Bone marrow aspirate smear:
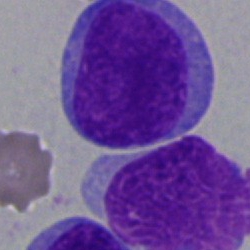

Specimen: bone marrow aspirate smear.
Cell: blast cell.